Field centered on one cell · bone marrow aspirate smear
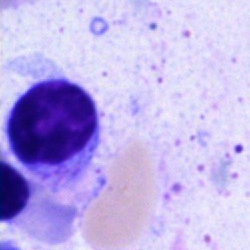
Morphological class = lymphocyte.